Bone marrow aspirate smear
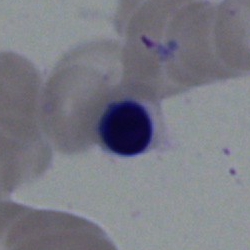
Morphological class: nucleated red cell.